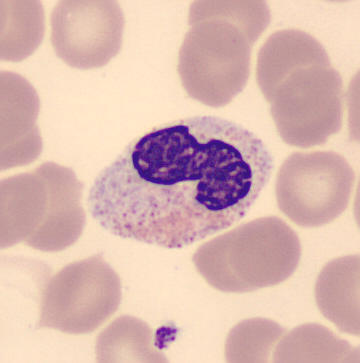
Cell = stab cell.

360×363; peripheral blood smear.